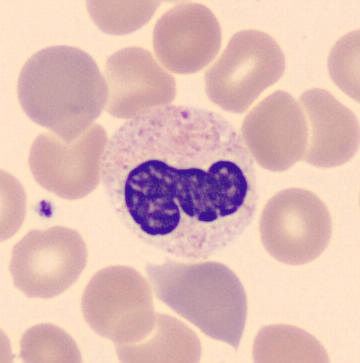
Q: What type of cell is this?
A: Polymorphonuclear neutrophil.